Cell of interest centered in the field · bone marrow smear · 250×250 px.
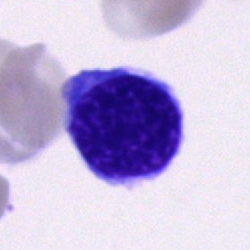Lymphocyte.